Bone marrow smear: 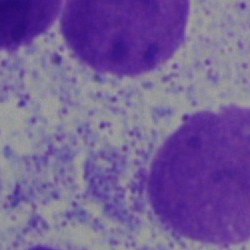 Cell — artifact.